Bone marrow smear.
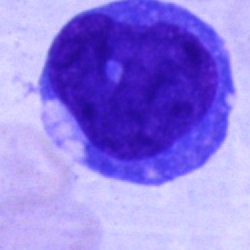Morphology consistent with a blast.